250 by 250 pixels · bone marrow aspirate smear:
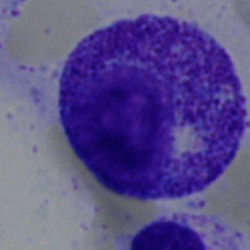

The cell type is progranulocyte.